May-Grünwald-Giemsa/Pappenheim stain. Bone marrow aspirate smear:
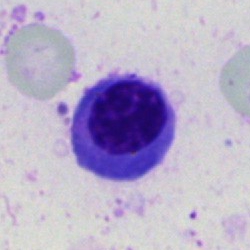 Q: What cell is this?
A: A nucleated red cell.